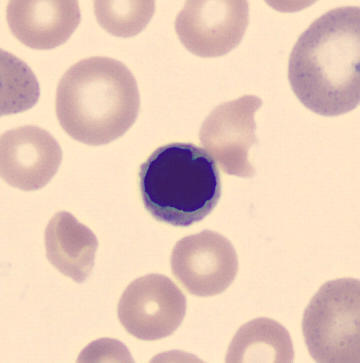 {"cell_type": "erythroblast", "lineage": "erythroid"} 360×363 px · peripheral blood film.